Bone marrow smear. May-Grünwald-Giemsa/Pappenheim stain: 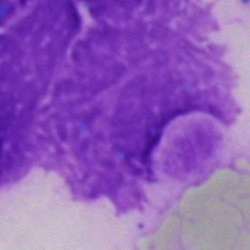Cell type: artifact.